Bone marrow smear. Brightfield, 40× oil-immersion objective. Image size 250×250.
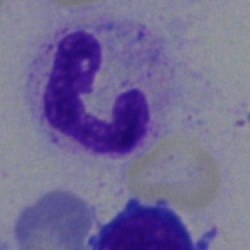 {"cell_type": "neutrophil (segmented)"}